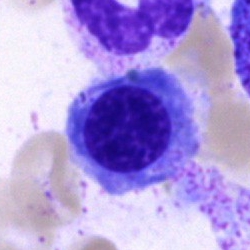 Q: What cell is this?
A: Nucleated red blood cell.